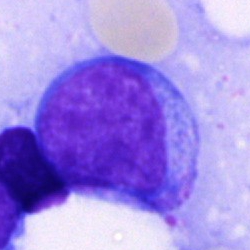

Morphology — blast.